May-Grünwald-Giemsa/Pappenheim stain. Bone marrow smear — 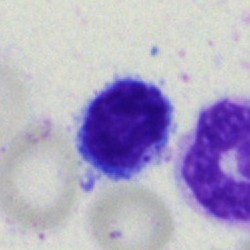
Specimen: bone marrow smear.
Classification: lymphocyte.
Lineage: lymphoid.